40× oil immersion · bone marrow aspirate smear — 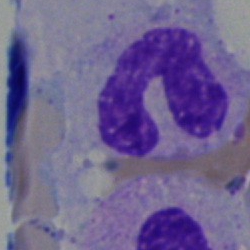
Morphology consistent with a stab cell.